Brightfield, 40× oil-immersion objective; bone marrow smear.
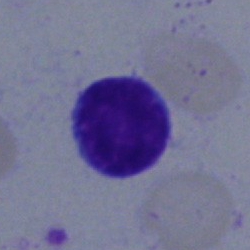 Cell = lymphocyte.